Peripheral blood smear · 400×400 · single-cell crop.
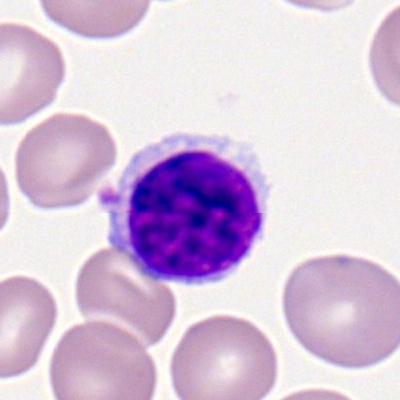

Specimen: peripheral blood smear.
Morphological class: typical lymphocyte.